Bone marrow smear.
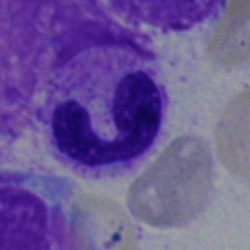

{"cell_type": "segmented neutrophil", "lineage": "myeloid"}